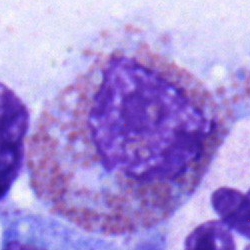
Morphological class = eosinophilic granulocyte.